250×250 px. Bone marrow aspirate smear — 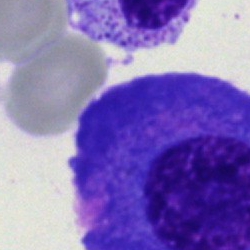
Q: Identify the cell.
A: This is a plasmacyte.